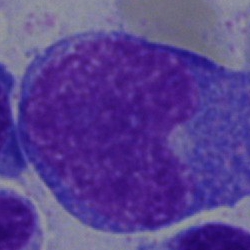
Cell at the center identified as a promyelocyte.